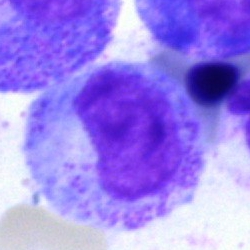
Morphological class — metamyelocyte.